Bone marrow smear:
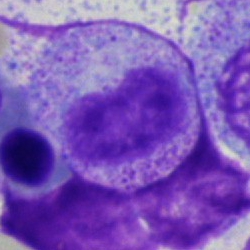

The cell is metamyelocyte.